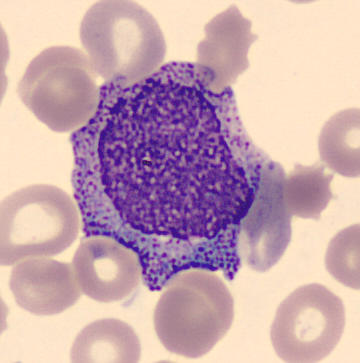 Morphological class: progranulocyte.